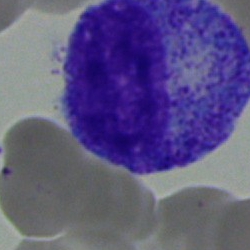

Single-cell crop from a bone marrow smear: myelocyte.